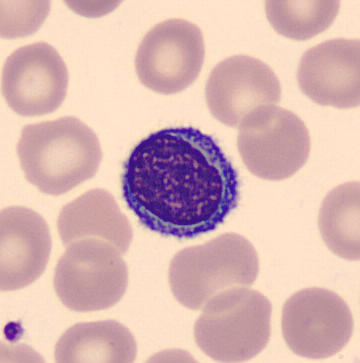
A lymphocyte.